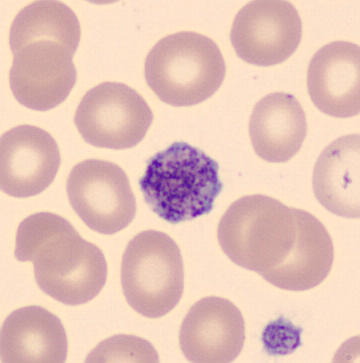Morphological class — platelet (thrombocyte).